Bone marrow smear — 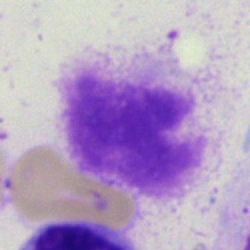Q: What is shown here?
A: This is an artifact.